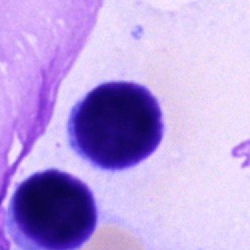 The cell type is lymphocyte.